Bone marrow smear
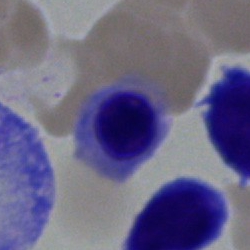 Impression → erythroblast.